Bone marrow aspirate smear. MGG-stained — 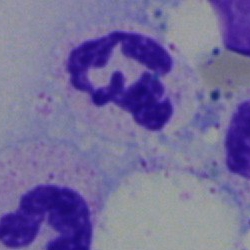 Morphology — polymorphonuclear neutrophil.